Peripheral blood smear — 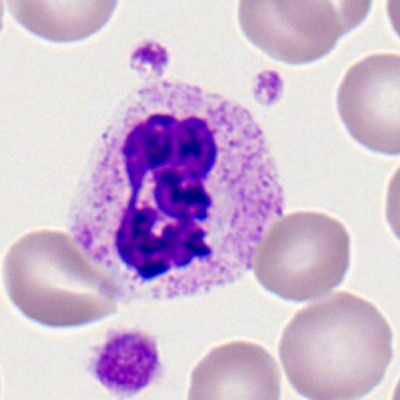
Showing a segmented neutrophil.